Single-cell crop. Bone marrow aspirate smear — 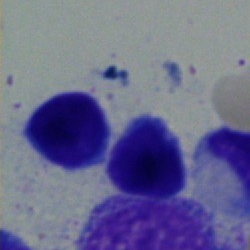Specimen: bone marrow aspirate smear.
Cell: lymphocyte.
Lineage: lymphoid.